Bone marrow aspirate smear · May-Grünwald-Giemsa/Pappenheim stain · single-cell crop.
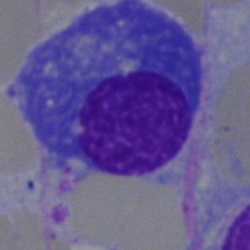

Showing a plasmacyte.